Bone marrow smear; Pappenheim-stained; 40× objective, oil immersion
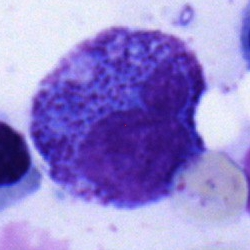Cell type = progranulocyte.